Bone marrow smear:
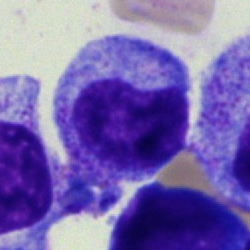
Myelocyte.